Bone marrow smear.
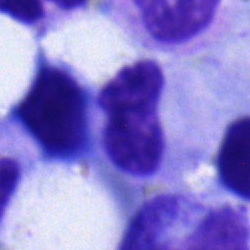Q: What cell is this?
A: It is a band-form neutrophil.